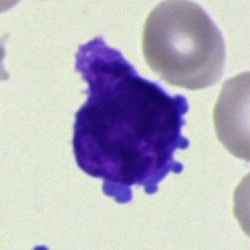
Morphology consistent with a blast.